Field centered on one cell. Romanowsky stain. Peripheral blood smear: 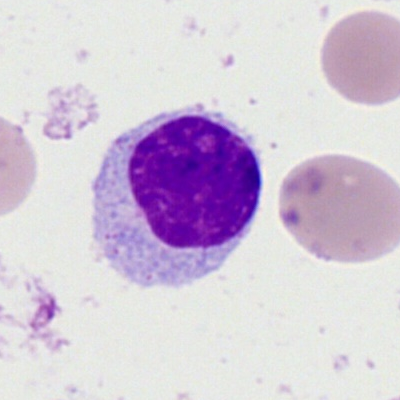

Cell type — lymphocyte.